Bone marrow smear. Single-cell crop:
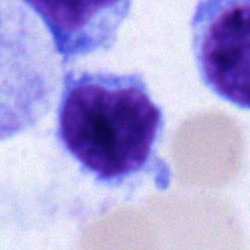 Cell: lymphocyte.